Bone marrow aspirate smear; May-Grünwald-Giemsa/Pappenheim stain:
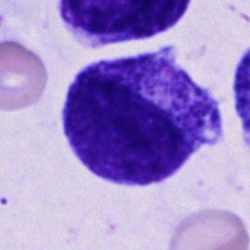Q: Which cell type is shown here?
A: Progranulocyte.